Bone marrow aspirate smear: 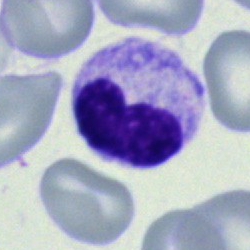
Band neutrophil.